Bone marrow smear. Image size 250×250.
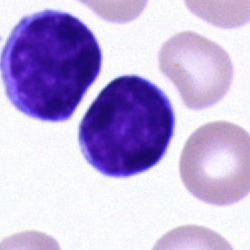

Morphology → lymphocyte.